Bone marrow aspirate smear. May-Grünwald-Giemsa stain. Cropped around one cell.
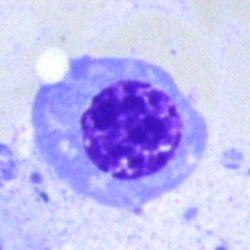 Cell — nucleated red cell.